Image size 250×250 · bone marrow smear:
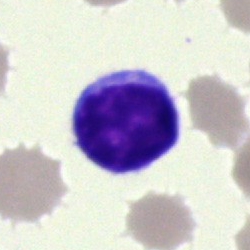
Specimen: bone marrow aspirate smear.
Cell: lymphocyte.